Bone marrow smear:
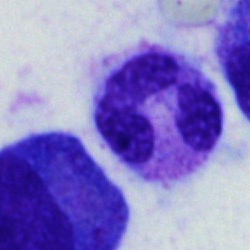Cell at the center identified as a segmented neutrophil.